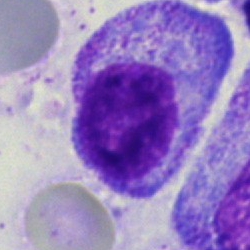
Morphology → plasma cell.